Bone marrow aspirate smear.
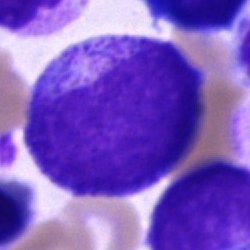
A progranulocyte.